Cell of interest centered in the field; 40× objective, oil immersion; bone marrow aspirate smear
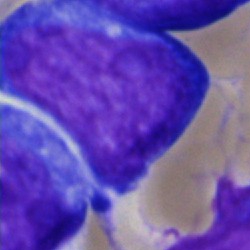 Blast cell.